Peripheral blood smear. May Grünwald-Giemsa stain. Single-cell crop
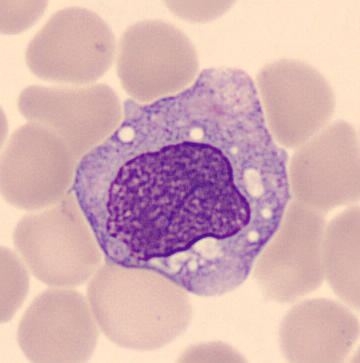 Q: Which cell type is shown here?
A: It is a monocyte.